Bone marrow smear: 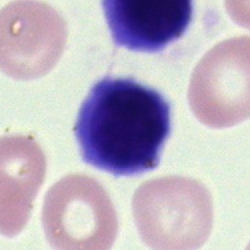

Morphological class: nucleated red cell.